Bone marrow smear. 40× oil immersion:
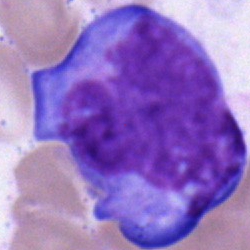 Q: Identify the cell.
A: Blast cell.